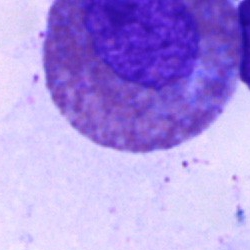
Eosinophilic granulocyte.